Single-cell crop · bone marrow smear: 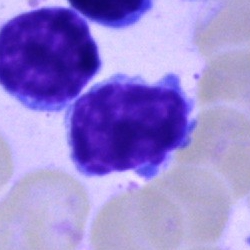
The cell is lymphocyte.